Bone marrow aspirate smear · cell of interest centered in the field · May-Grünwald-Giemsa stain
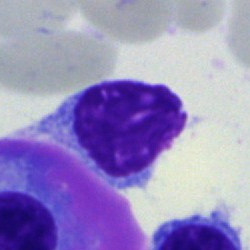
Showing a lymphocyte.